Bone marrow aspirate smear:
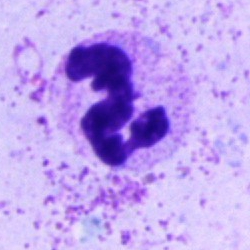
Q: What cell is this?
A: A neutrophil (segmented).